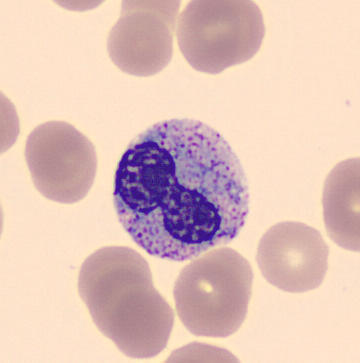MGG-stained · peripheral blood smear.
Classification = band neutrophil.